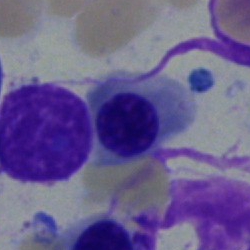Showing an erythroblast.